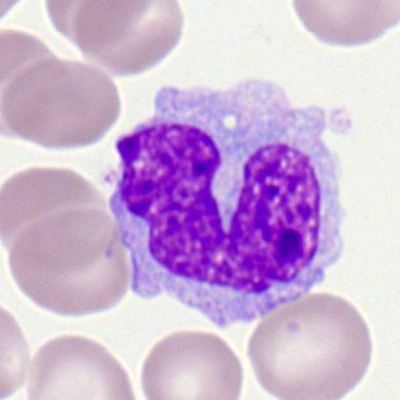

Classification: monocyte.